250×250. Cell of interest centered in the field. Bone marrow aspirate smear.
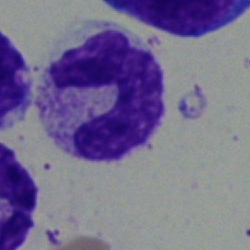

Morphological class: band-form neutrophil.